Bone marrow aspirate smear · 40× objective, oil immersion: 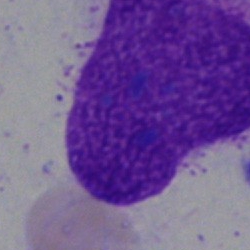
This is an artifact.